Bone marrow aspirate smear.
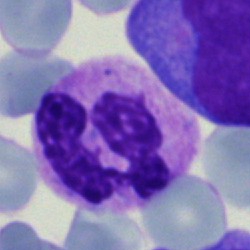

This is a polymorphonuclear neutrophil.